May-Grünwald-Giemsa stain. Bone marrow smear. 40× objective, oil immersion — 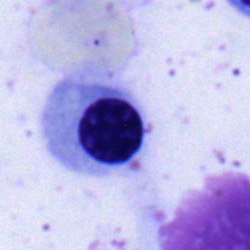

Q: What type of cell is this?
A: Erythroblast.